Bone marrow smear:
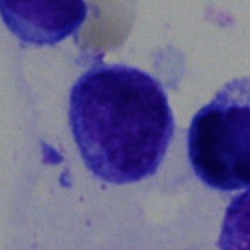The morphological class is lymphocyte.